Bone marrow aspirate smear; single-cell crop; May-Grünwald-Giemsa/Pappenheim stain.
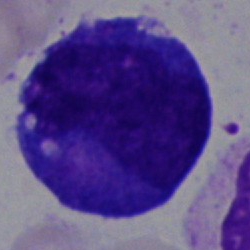

Cell = blast.